Bone marrow smear; image size 250×250:
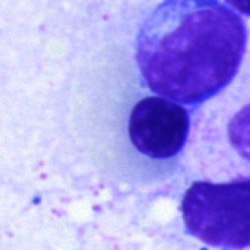

Morphological class — normoblast.